Single-cell crop. Bone marrow smear — 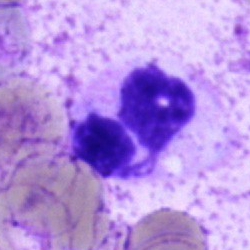 Cell at the center identified as a segmented neutrophil.